40× objective, oil immersion; bone marrow smear.
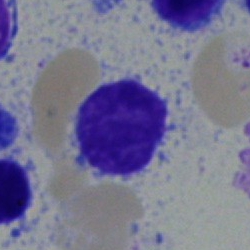

Q: What cell is this?
A: It is a lymphocyte.